40× objective, oil immersion; bone marrow aspirate smear — 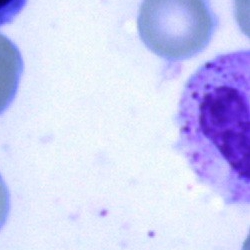
Q: What is shown here?
A: It is an artifact.